Bone marrow smear · image size 250×250
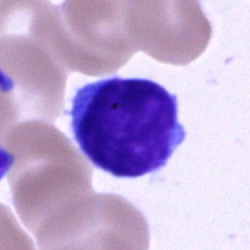

Lymphocyte.